Bone marrow smear · 250 by 250 pixels
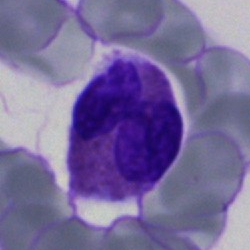

Q: What is the morphological classification of this cell?
A: An eosinophilic granulocyte.